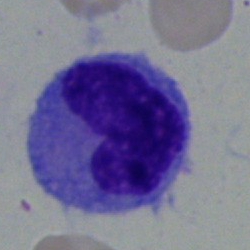

Q: What is the morphological classification of this cell?
A: This is a monocyte.